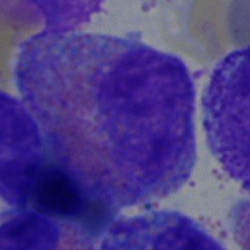{"cell_type": "eosinophil", "lineage": "myeloid"}